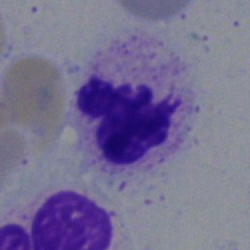Classification — neutrophil (segmented).